40× oil immersion; 250 by 250 pixels; bone marrow aspirate smear.
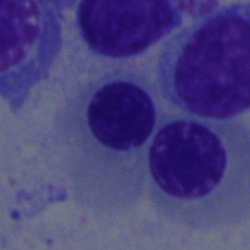A normoblast.